Bone marrow smear: 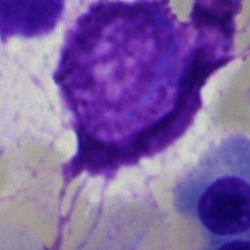The cell shown is an artefact.